Bone marrow aspirate smear:
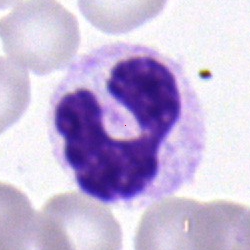

Showing a segmented neutrophil.